Bone marrow smear
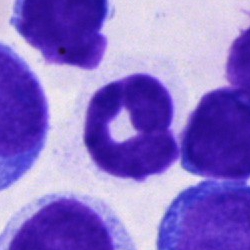

Specimen: bone marrow smear.
Classification: neutrophil (segmented).